Brightfield, 40× oil-immersion objective; bone marrow smear; MGG-stained.
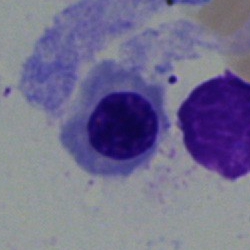

Specimen: bone marrow smear.
Cell type: nucleated red cell.
Lineage: erythroid.